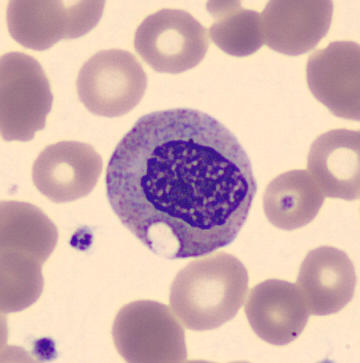
Q: Which cell type is shown here?
A: This is a myelocyte.
Preparation: Peripheral blood film.